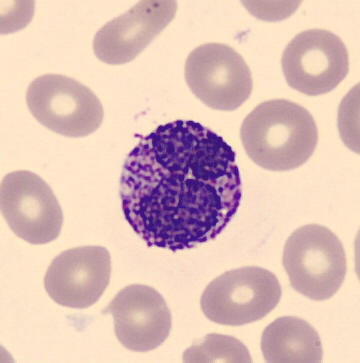 Acquisition: Cell of interest centered in the field; peripheral blood smear; 360×363 px. Cell = basophil.